Peripheral blood film: 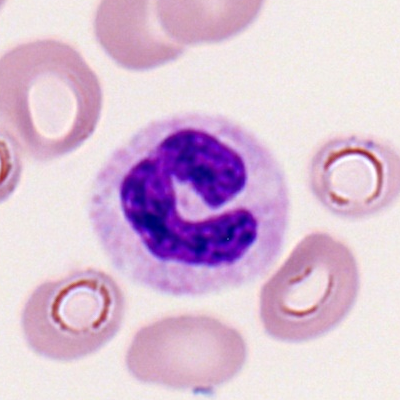 Cell at the center identified as a polymorphonuclear neutrophil.